Bone marrow aspirate smear · MGG-stained
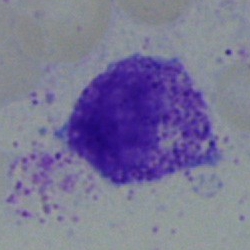

A myelocyte.